Field centered on one cell. Bone marrow smear.
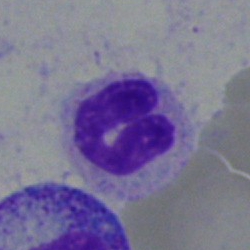
Cell — stab cell.